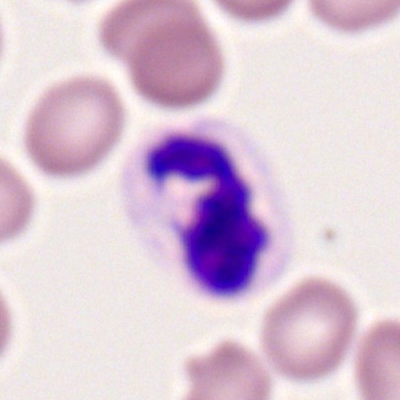Q: Which cell type is shown here?
A: This is a segmented neutrophil.